Bone marrow smear · Pappenheim-stained · brightfield microscopy, 40× oil immersion — 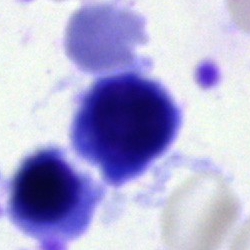
Specimen: bone marrow smear.
Classification: nucleated red blood cell.
Lineage: erythroid.